Bone marrow smear
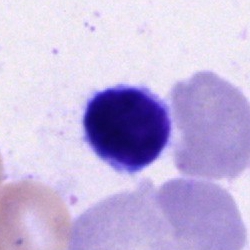

This is a lymphocyte.